Brightfield, 40× oil-immersion objective · bone marrow aspirate smear · 250×250 px — 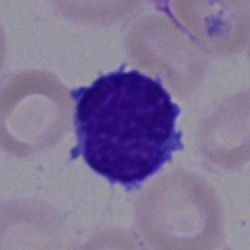Cell at the center identified as a lymphocyte.